Bone marrow aspirate smear · field centered on one cell: 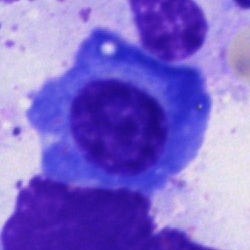

Q: Identify the cell.
A: Plasma cell.